Bone marrow aspirate smear · Pappenheim-stained · cropped around one cell.
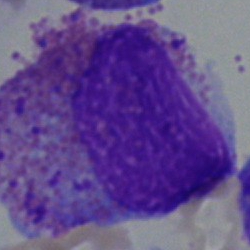 Morphological class — eosinophilic granulocyte.